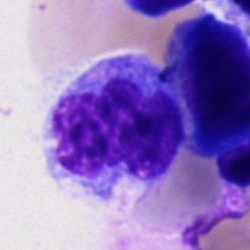Showing a monocyte.